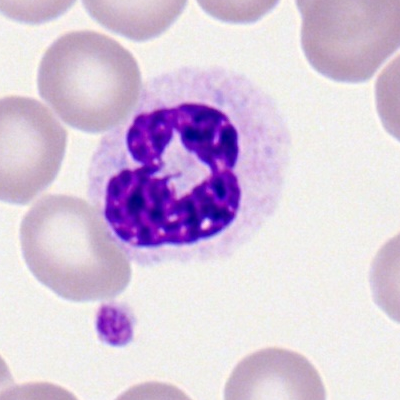

Cell type — polymorphonuclear neutrophil.